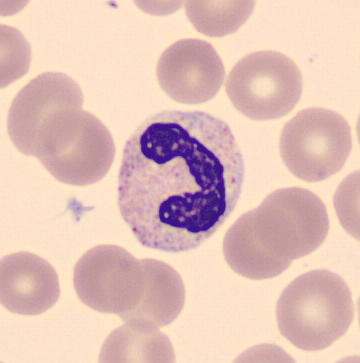

Identified as a band neutrophil.